Bone marrow aspirate smear · Pappenheim-stained: 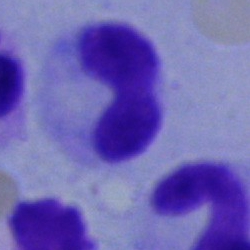 Q: What is shown here?
A: It is a band-form neutrophil.